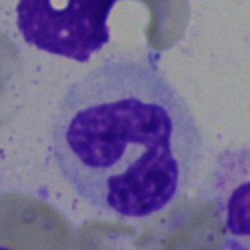
This is a segmented neutrophil.